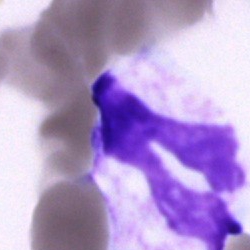 Single-cell crop from a bone marrow smear: neutrophil (segmented).